40× oil immersion. Bone marrow smear. May-Grünwald-Giemsa/Pappenheim stain: 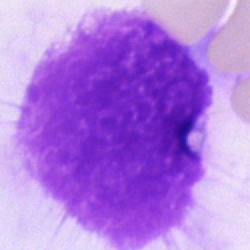Morphology — artefact.